Bone marrow aspirate smear: 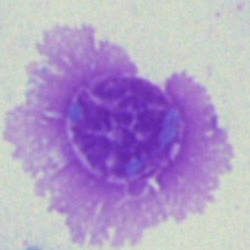Artifact.